Peripheral blood smear. Image size 400×400
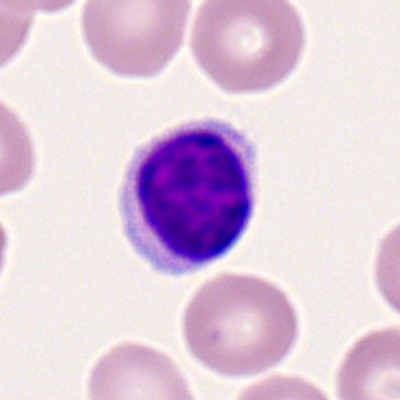 Morphology — lymphocyte.